Peripheral blood smear. M8 digital microscope (Precipoint), 100× oil immersion.
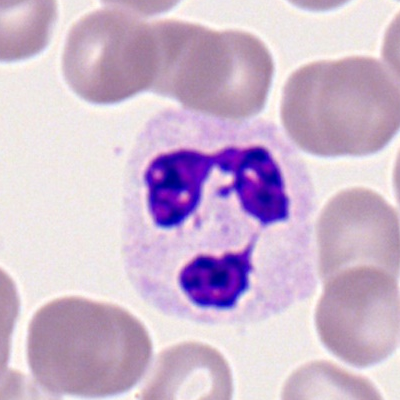 Q: What type of cell is this?
A: Segmented neutrophil.